Bone marrow smear: 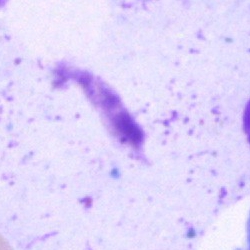

Q: What is shown here?
A: An artifact.